Bone marrow smear: 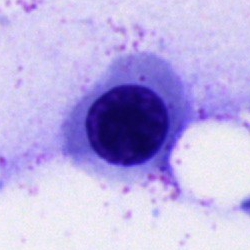 Q: What is the morphological classification of this cell?
A: It is an erythroblast.